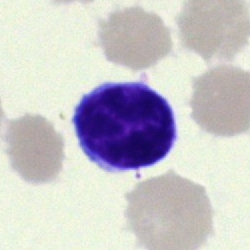Morphology → lymphocyte.